Peripheral blood film · 400 by 400 pixels · Romanowsky-stained — 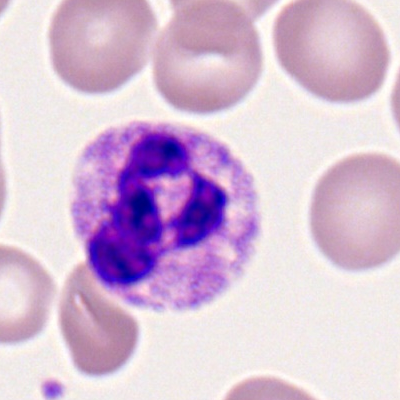Impression → segmented neutrophil.